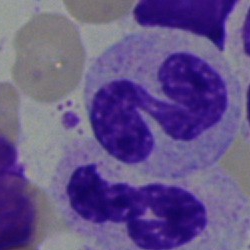

Morphology consistent with a segmented neutrophil.